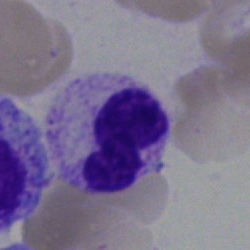 Specimen: bone marrow aspirate smear.
Cell: neutrophil (band).
Lineage: myeloid.